Bone marrow smear — 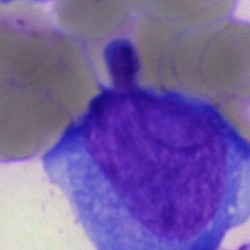

{"cell_type": "blast"}